Romanowsky-stained. Peripheral blood smear:
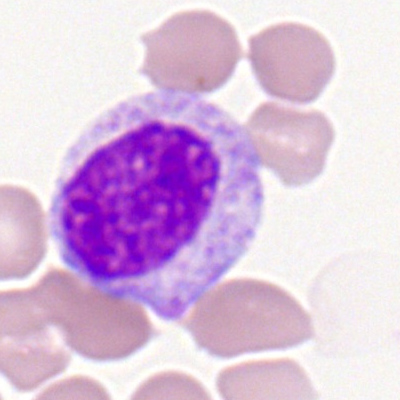{"cell_type": "lymphocyte", "lineage": "lymphoid"}